Bone marrow smear:
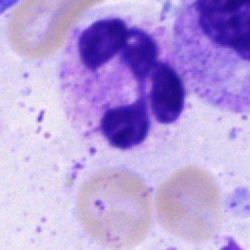{"cell_type": "segmented neutrophil"}